Bone marrow smear. Single-cell crop: 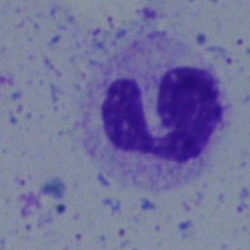

Cell at the center identified as a neutrophil (segmented).